Bone marrow aspirate smear: 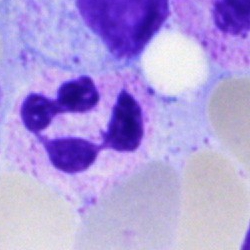
A neutrophil (segmented).